Bone marrow smear · brightfield microscopy, 40× oil immersion: 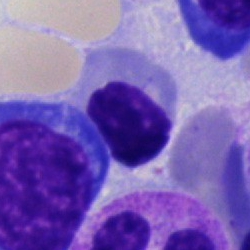 Q: What is the morphological classification of this cell?
A: This is a nucleated red blood cell.